Peripheral blood film.
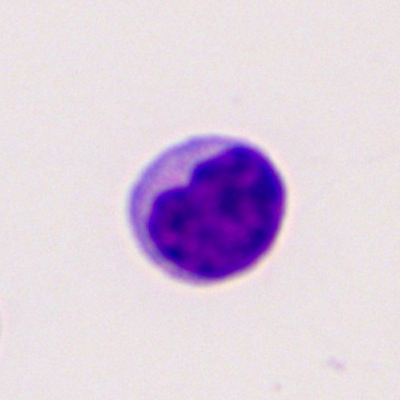 Cell type: lymphocyte.